Peripheral blood smear · single-cell crop:
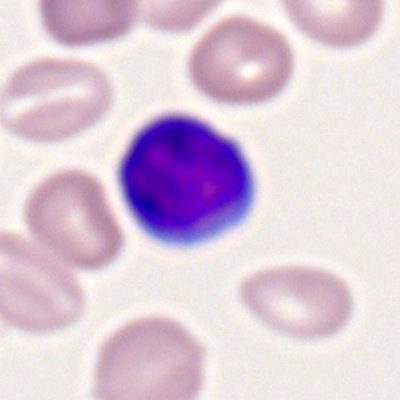
This is a typical lymphocyte.